Bone marrow smear: 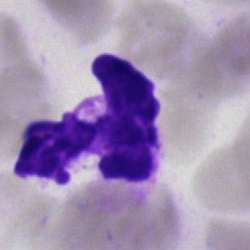Classification = artefact.